Bone marrow aspirate smear — 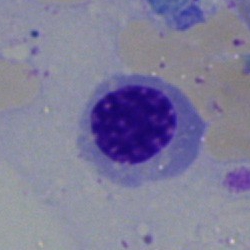This is a nucleated red cell.